Bone marrow aspirate smear · 40× oil immersion: 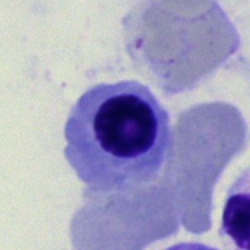

Morphology consistent with a nucleated red blood cell.